Cropped around one cell · bone marrow aspirate smear · image size 250×250 — 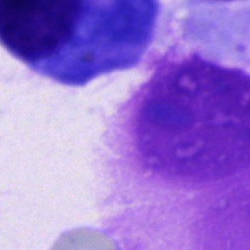Classification — other cell type.